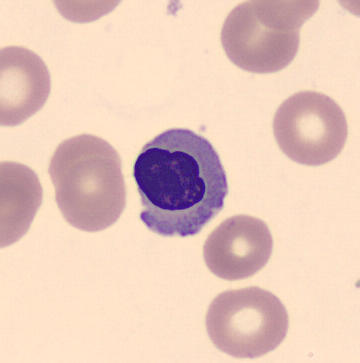 Q: What is this?
A: Nucleated red blood cell.